Bone marrow aspirate smear
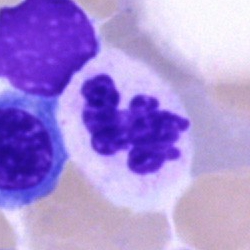
Q: What is the morphological classification of this cell?
A: This is a segmented neutrophil.